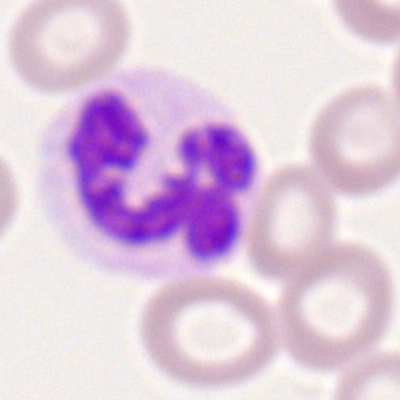Showing a segmented neutrophil.